Bone marrow aspirate smear · field centered on one cell · brightfield microscopy, 40× oil immersion:
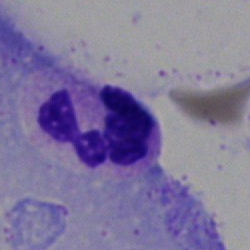

This is a segmented neutrophil.